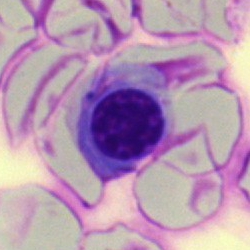Impression → erythroblast.